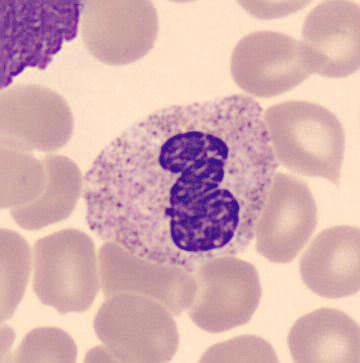
Polymorphonuclear neutrophil. Image: Peripheral blood smear.